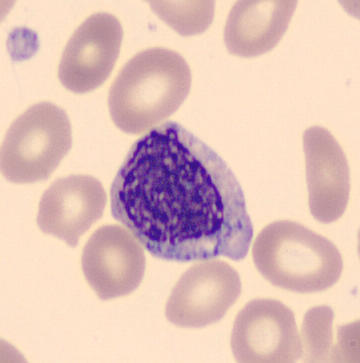Showing a myelocyte.
Acquisition: Single-cell crop · peripheral blood film.